Peripheral blood film · cell of interest centered in the field:
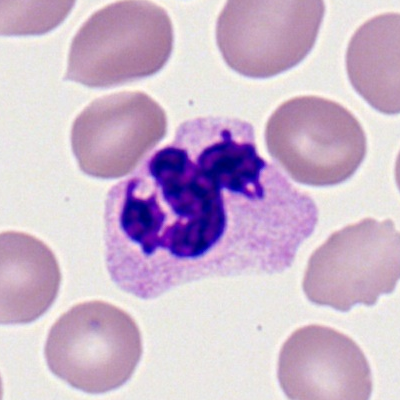Showing a polymorphonuclear neutrophil.